Bone marrow smear; 40× objective, oil immersion — 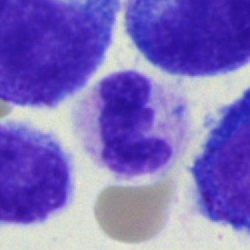 Morphology consistent with a neutrophil (segmented).